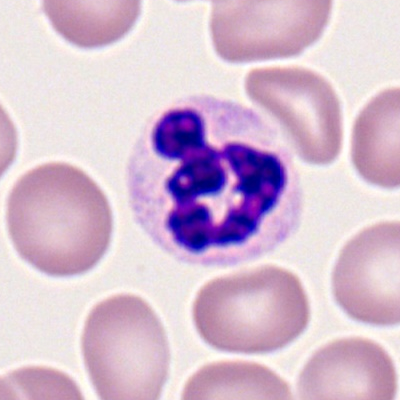

The cell shown is a segmented neutrophil.